40× oil immersion; bone marrow aspirate smear; cropped around one cell:
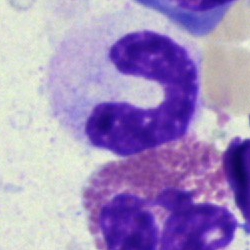
{"cell_type": "neutrophil (band)", "lineage": "myeloid"}